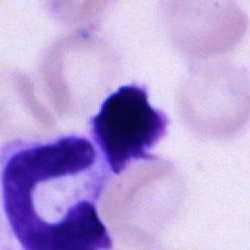

Morphology consistent with an unidentifiable cell.